Bone marrow smear · MGG-stained — 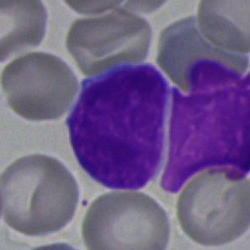Specimen: bone marrow smear.
Morphological class: lymphocyte.